Peripheral blood film — 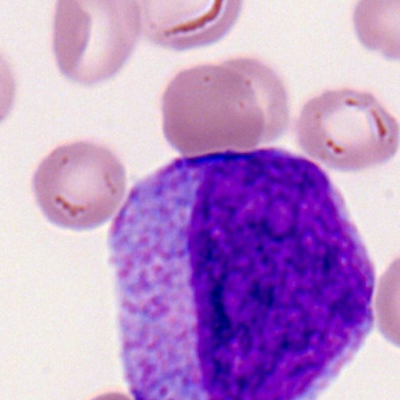

A promyelocyte.